Bone marrow smear: 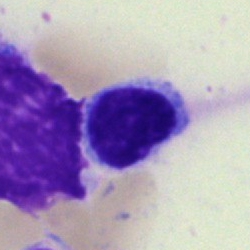

The cell is lymphocyte.